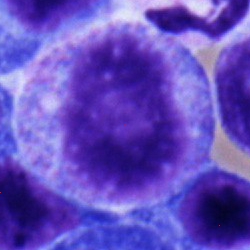
Bone marrow smear showing a myelocyte.